Bone marrow aspirate smear; 250×250 — 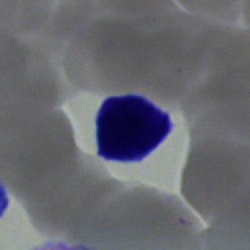

Showing a lymphocyte.